250 by 250 pixels · bone marrow smear.
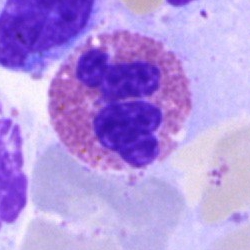
Classification: eosinophil.